Bone marrow smear.
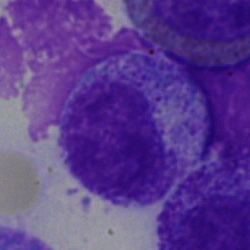 Impression — progranulocyte.